Peripheral blood smear: 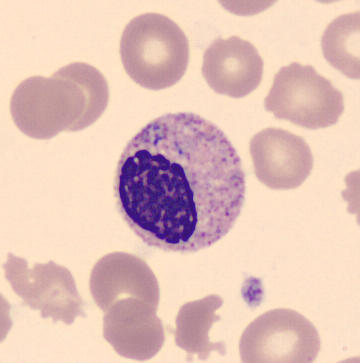
Morphology — metamyelocyte.